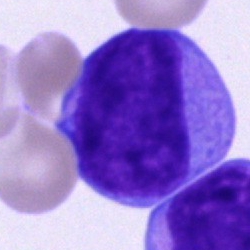Cell type = blast cell.